Bone marrow smear. Image size 250×250. Brightfield microscopy, 40× oil immersion:
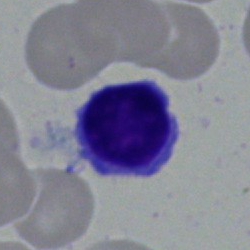
Specimen: bone marrow aspirate smear.
Morphological class: lymphocyte.
Lineage: lymphoid.